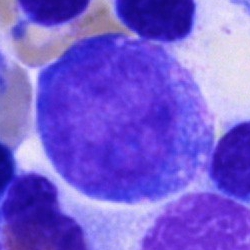 Q: What is shown here?
A: Progranulocyte.